Bone marrow aspirate smear
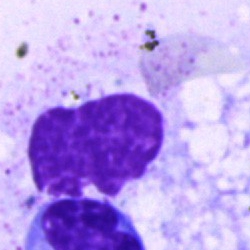 Specimen: bone marrow aspirate smear.
Cell type: artefact.